Cropped around one cell; bone marrow aspirate smear: 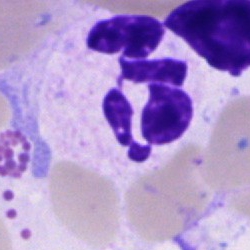Cell type = polymorphonuclear neutrophil.